Brightfield, 40× oil-immersion objective. Bone marrow aspirate smear
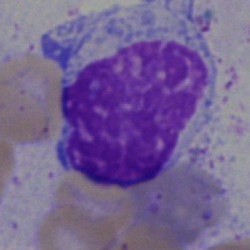 Impression — artifact.